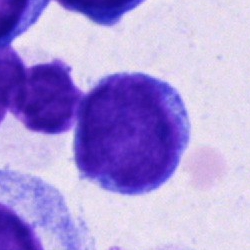
Morphological class = plasma cell.